Bone marrow smear — 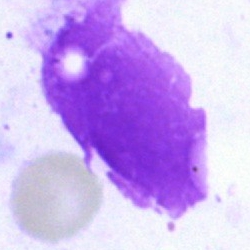
Impression — artifact.